Bone marrow aspirate smear: 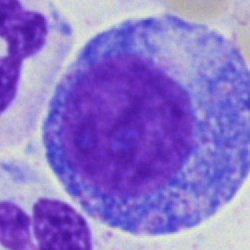
Classification — progranulocyte.